Bone marrow smear:
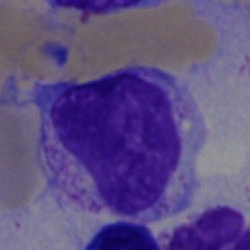 Q: What is shown here?
A: An artefact.